Bone marrow smear:
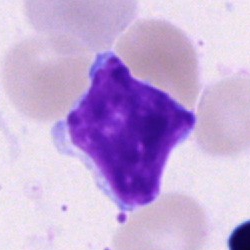
Cell at the center identified as a lymphocyte.